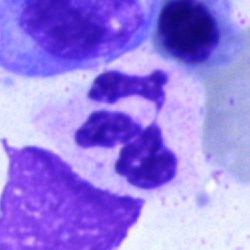 Morphological class: segmented neutrophil.